Bone marrow smear. MGG-stained
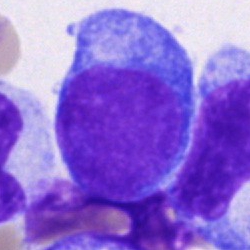
Specimen: bone marrow smear.
Morphological class: blast.